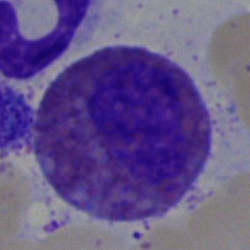 Cell: eosinophilic granulocyte.